Bone marrow aspirate smear: 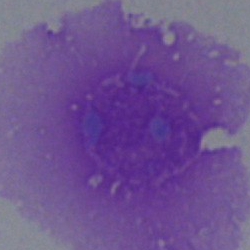
Morphology → artifact.